Single-cell crop; bone marrow aspirate smear: 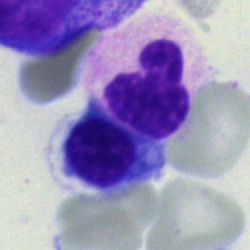 Q: What is shown here?
A: This is a nucleated red cell.